Bone marrow aspirate smear
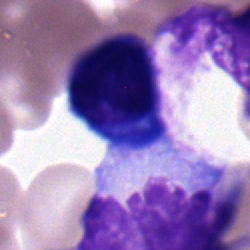Specimen: bone marrow smear.
Cell type: lymphocyte.
Lineage: lymphoid.